Bone marrow smear:
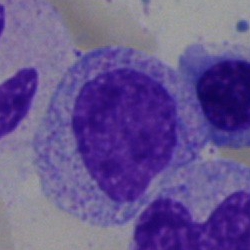

The cell is myelocyte.